40× oil immersion · bone marrow smear.
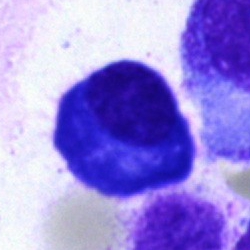{"cell_type": "plasmacyte"}